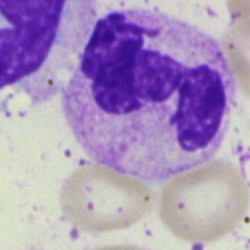
Single-cell crop from a bone marrow smear: neutrophil (segmented).